Bone marrow aspirate smear.
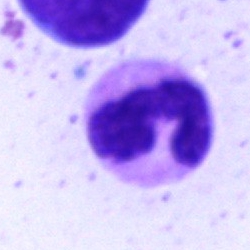Cell at the center identified as a polymorphonuclear neutrophil.